May-Grünwald-Giemsa stain. Bone marrow smear. Cell of interest centered in the field
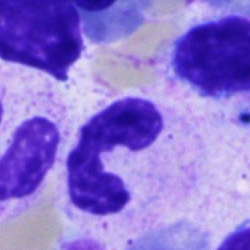Cell at the center identified as a segmented neutrophil.